40× objective, oil immersion; cropped around one cell; bone marrow smear:
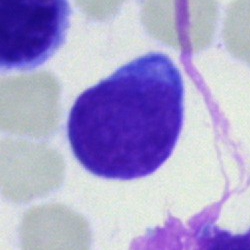
Morphological class — blast.